Cropped around one cell; bone marrow aspirate smear — 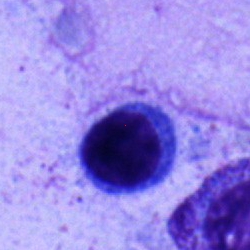 Cell type = lymphocyte.